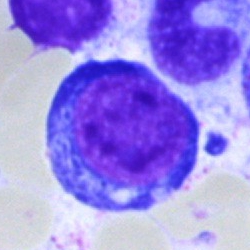Cell at the center identified as a pronormoblast.